250 by 250 pixels · May-Grünwald-Giemsa/Pappenheim stain · bone marrow aspirate smear.
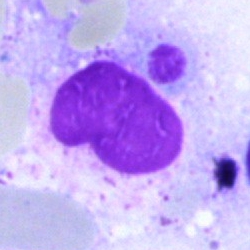

Cell at the center identified as an artefact.